Bone marrow smear:
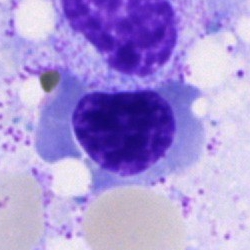
Impression → nucleated red blood cell.